250×250; bone marrow smear.
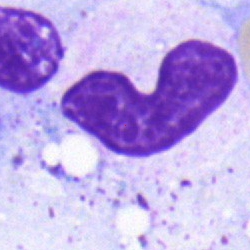Q: What is the morphological classification of this cell?
A: It is a band neutrophil.